Bone marrow aspirate smear — 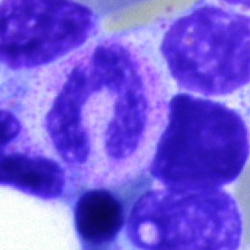 Q: What type of cell is this?
A: This is a neutrophil (segmented).